Bone marrow aspirate smear:
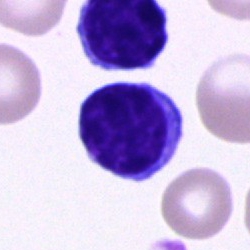
The classification is lymphocyte.